Bone marrow aspirate smear. May-Grünwald-Giemsa stain — 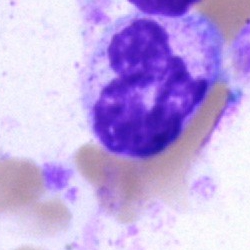{"cell_type": "segmented neutrophil"}